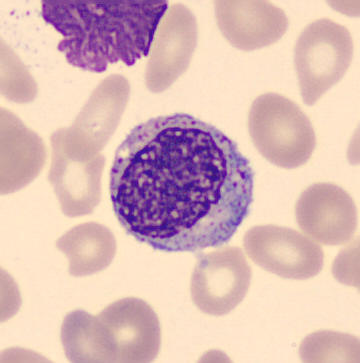
{"cell_type": "myelocyte"} Image: Peripheral blood film.